Bone marrow smear · field centered on one cell · brightfield microscopy, 40× oil immersion.
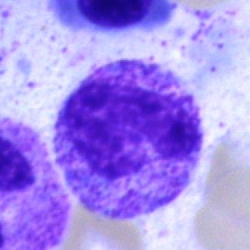

Specimen: bone marrow smear.
Cell type: band-form neutrophil.
Lineage: myeloid.